40× oil immersion. Bone marrow smear. Pappenheim-stained:
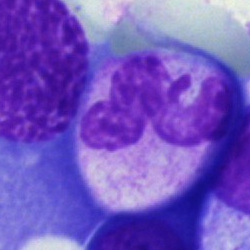Specimen: bone marrow aspirate smear.
Morphological class: polymorphonuclear neutrophil.
Lineage: myeloid.